Peripheral blood smear.
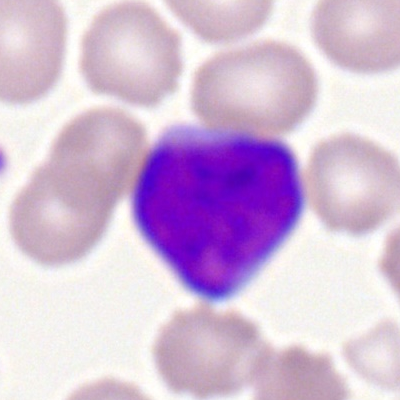
Showing a myeloid blast.